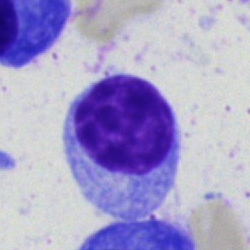Impression → lymphocyte.